Cell of interest centered in the field; May-Grünwald-Giemsa stain; bone marrow smear — 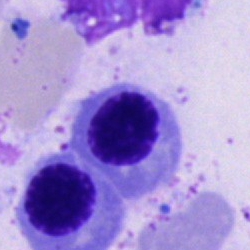
Morphological class: nucleated red blood cell.